250×250. Bone marrow aspirate smear. Brightfield, 40× oil-immersion objective — 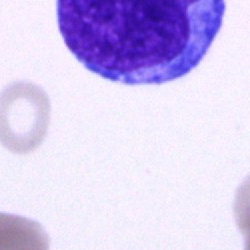
Blast.